Bone marrow aspirate smear:
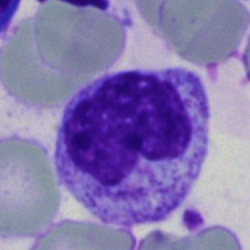

Cell at the center identified as a metamyelocyte.